Bone marrow aspirate smear — 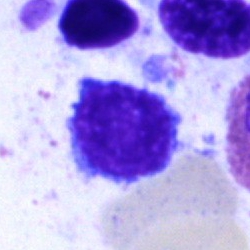 Q: Which cell type is shown here?
A: It is a lymphocyte.